Romanowsky stain · peripheral blood smear.
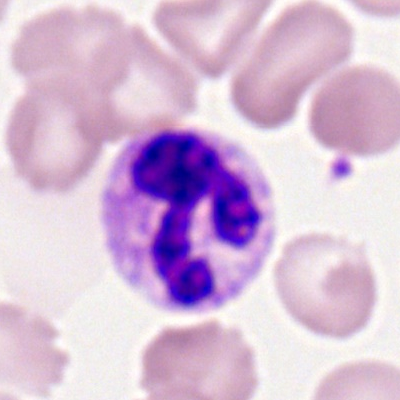
Specimen: peripheral blood smear.
Cell: polymorphonuclear neutrophil.
Lineage: myeloid.